Bone marrow aspirate smear
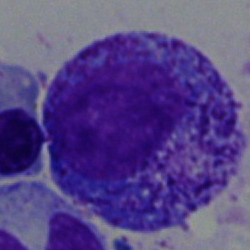{"cell_type": "progranulocyte", "lineage": "myeloid"}